Bone marrow aspirate smear.
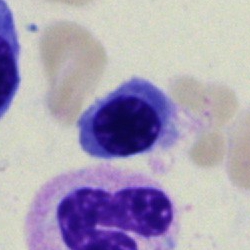 Q: What cell is this?
A: Normoblast.